MGG-stained. Bone marrow smear
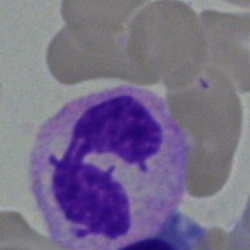

Cell type = neutrophil (segmented).